Peripheral blood film · field centered on one cell
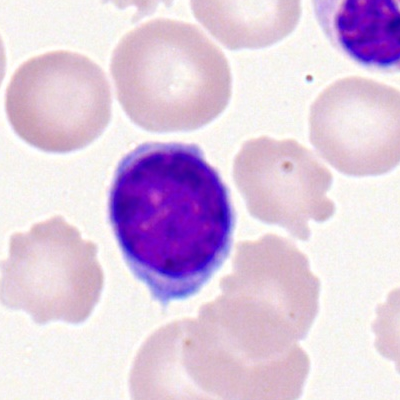

Typical lymphocyte.